Bone marrow aspirate smear:
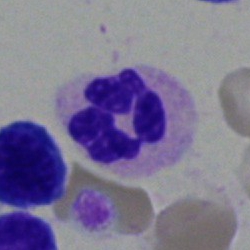

{"cell_type": "polymorphonuclear neutrophil", "lineage": "myeloid"}